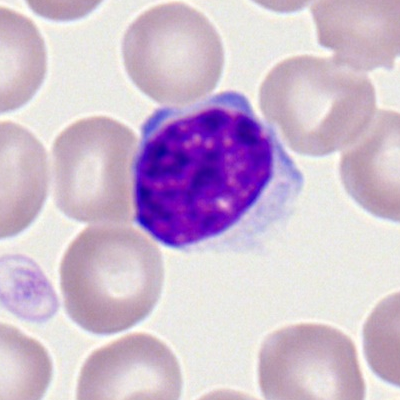Cell type = typical lymphocyte.